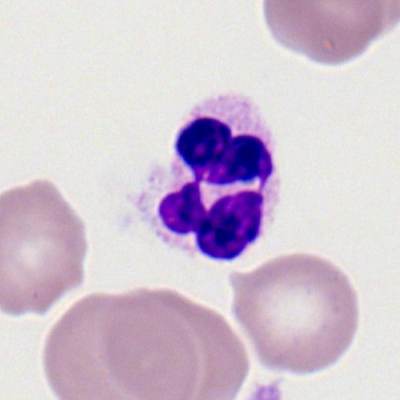Classification: segmented neutrophil.